Bone marrow aspirate smear · brightfield, 40× oil-immersion objective:
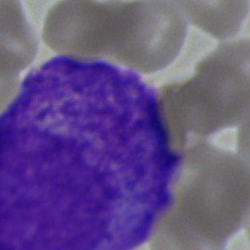

Blast.